Single-cell crop. Peripheral blood smear. 400 by 400 pixels — 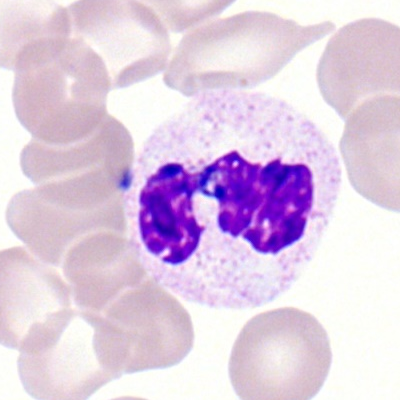Morphology consistent with a polymorphonuclear neutrophil.